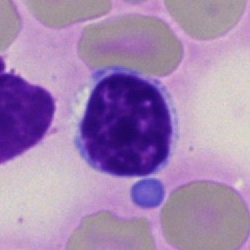Showing a lymphocyte.